Bone marrow smear.
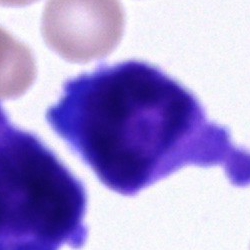

Showing an unidentifiable cell.